Bone marrow aspirate smear
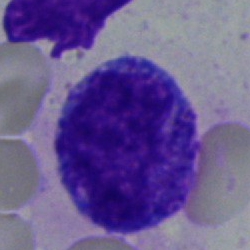 Classification: progranulocyte.